Bone marrow smear
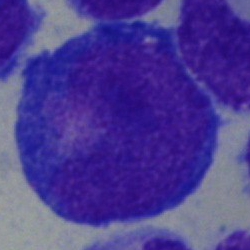The cell is promyelocyte.